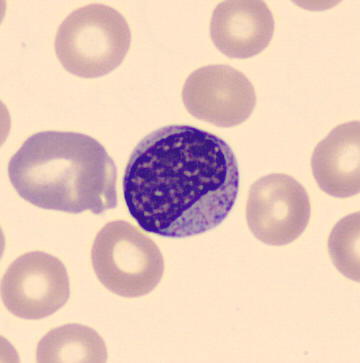
Peripheral blood smear. Single-cell crop. Imaged on a CellaVision DM96 analyser.
Identified as a myelocyte.